Bone marrow aspirate smear · 250×250
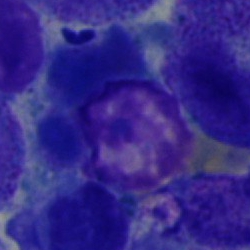

Showing a progranulocyte.